Bone marrow aspirate smear; field centered on one cell
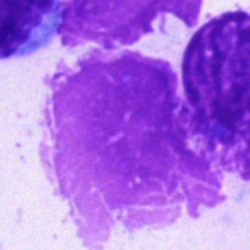

An artefact.